Bone marrow aspirate smear:
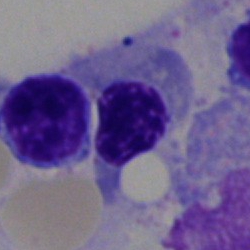

Specimen: bone marrow smear.
Cell type: nucleated red cell.
Lineage: erythroid.